Bone marrow smear: 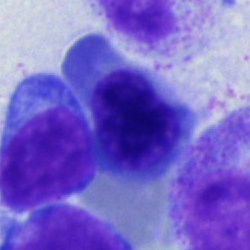
{"cell_type": "nucleated red cell"}